Bone marrow smear — 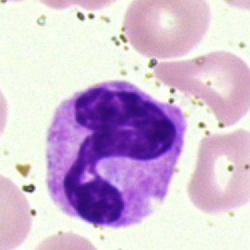

Q: What type of cell is this?
A: It is a neutrophil (segmented).